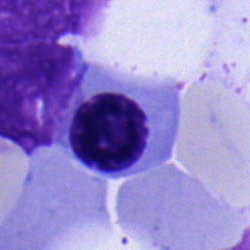

Morphology — nucleated red cell.